Bone marrow smear — 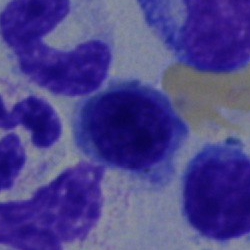 A nucleated red cell.